Bone marrow smear.
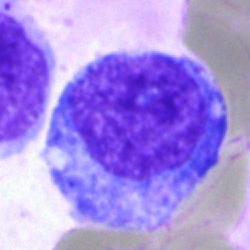This is a progranulocyte.